Pappenheim-stained; 250 by 250 pixels; bone marrow aspirate smear
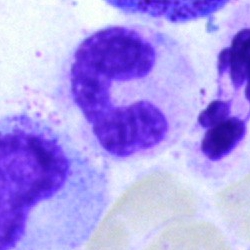Q: What cell is this?
A: It is a band neutrophil.